Bone marrow smear · 250 by 250 pixels: 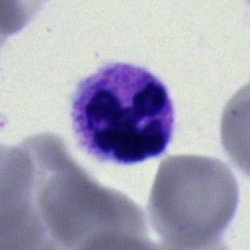
{"cell_type": "segmented neutrophil", "lineage": "myeloid"}